40× objective, oil immersion; bone marrow smear:
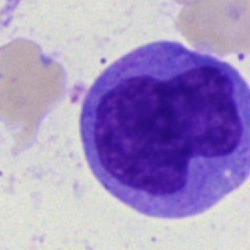

Q: Identify the cell.
A: It is a monocyte.